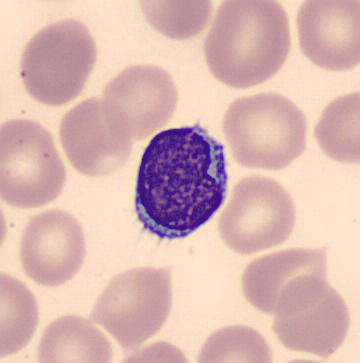

Peripheral blood smear; CellaVision DM96.

{"cell_type": "lymphocyte", "lineage": "lymphoid"}